Single-cell crop · bone marrow aspirate smear · 250 by 250 pixels — 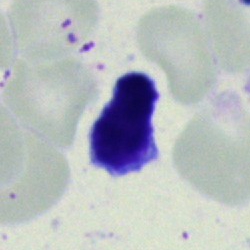The morphological class is lymphocyte.